Bone marrow smear. 250×250. Pappenheim-stained: 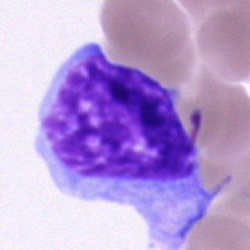
Q: What cell is this?
A: It is a blast cell.